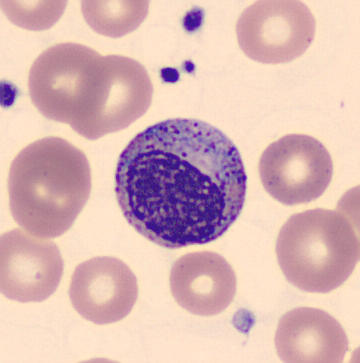

Myelocyte.